Bone marrow aspirate smear · MGG-stained · 250 by 250 pixels
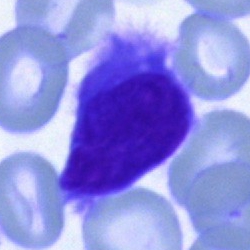

Q: What is the morphological classification of this cell?
A: It is a lymphocyte.